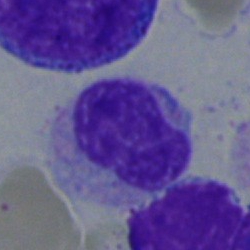Morphology — metamyelocyte.